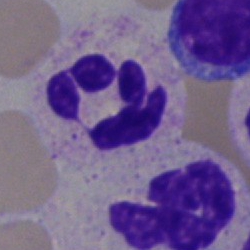

Q: What is shown here?
A: A segmented neutrophil.